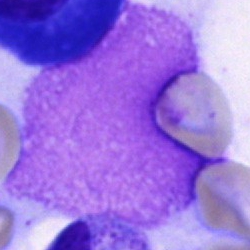
Artefact.